Bone marrow aspirate smear. Brightfield microscopy, 40× oil immersion.
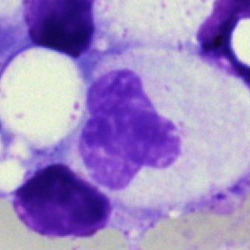
The cell shown is a polymorphonuclear neutrophil.